250×250; bone marrow aspirate smear:
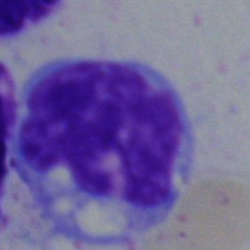Monocyte.